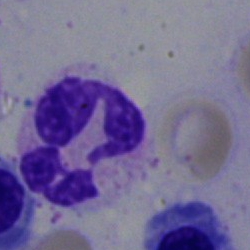

Q: What is the morphological classification of this cell?
A: A neutrophil (segmented).